Bone marrow aspirate smear: 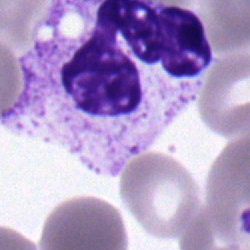
Morphology → segmented neutrophil.